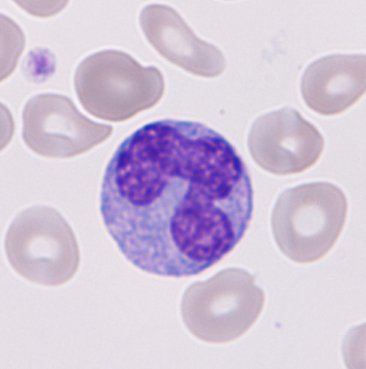A monocyte on a peripheral blood smear.